Bone marrow smear · field centered on one cell · May-Grünwald-Giemsa/Pappenheim stain — 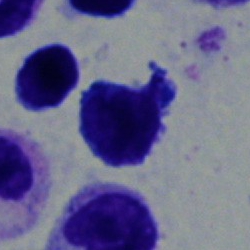This is a lymphocyte.